Bone marrow aspirate smear
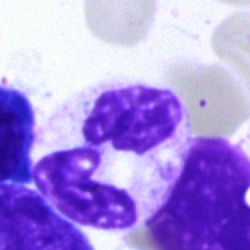 Q: What is shown here?
A: It is a segmented neutrophil.